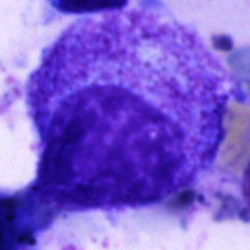

The cell is promyelocyte.